Bone marrow aspirate smear:
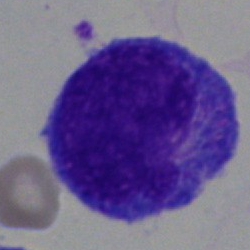A progranulocyte.